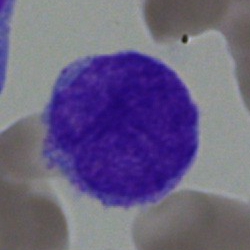 A blast.